Bone marrow smear — 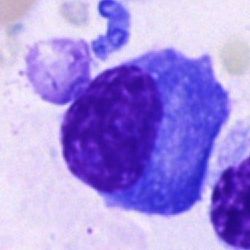

Morphological class = plasmacyte.